Bone marrow aspirate smear; single-cell crop; May-Grünwald-Giemsa stain — 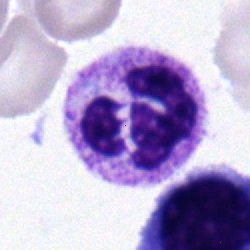 A neutrophil (segmented).